Bone marrow aspirate smear · MGG-stained · cell of interest centered in the field:
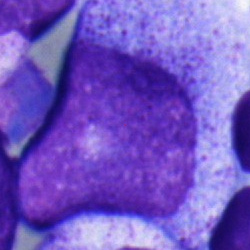
Specimen: bone marrow aspirate smear.
Classification: promyelocyte.